Bone marrow smear; Pappenheim-stained — 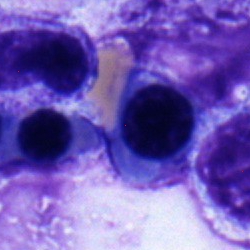

Showing a nucleated red cell.